250×250; bone marrow smear
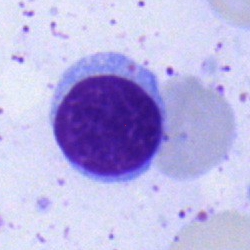 Cell at the center identified as a lymphocyte.